Bone marrow smear.
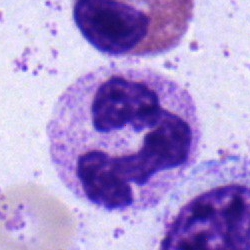

A neutrophil (segmented).